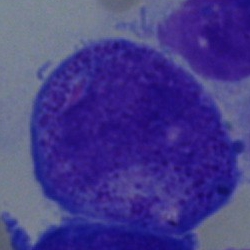

Cell at the center identified as a promyelocyte.